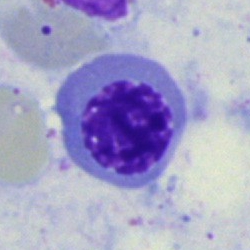

Morphology → nucleated red blood cell.